Bone marrow aspirate smear — 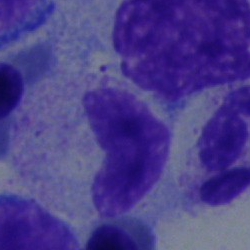This is a band-form neutrophil.